Bone marrow aspirate smear.
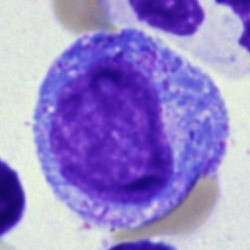 Q: Which cell type is shown here?
A: Promyelocyte.